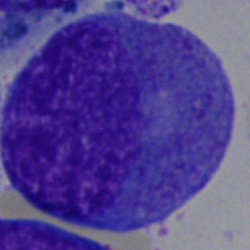
Cell at the center identified as a promyelocyte.